Bone marrow smear:
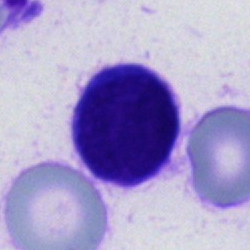 Specimen: bone marrow aspirate smear.
Cell type: unidentifiable cell.